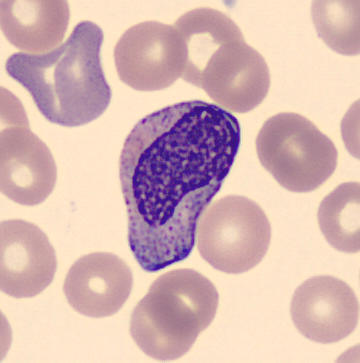 Image: Peripheral blood film.

{"cell_type": "metamyelocyte", "lineage": "myeloid"}